Bone marrow aspirate smear. Field centered on one cell. 40× oil immersion — 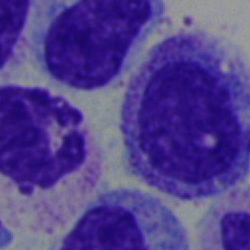
Specimen: bone marrow smear.
Morphological class: myelocyte.